Bone marrow aspirate smear: 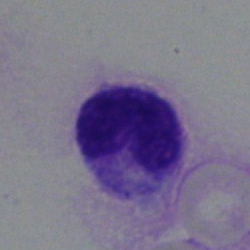
Morphology → stab cell.